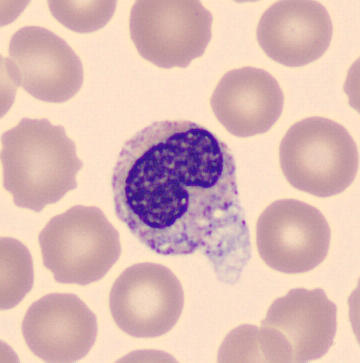 This is a metamyelocyte.

Preparation: 360 by 363 pixels · peripheral blood smear.